May-Grünwald-Giemsa stain · 250×250 px · bone marrow aspirate smear — 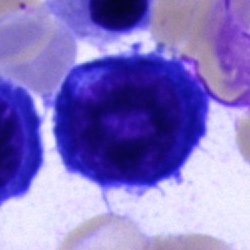 Morphological class = proerythroblast.